Brightfield microscopy, 40× oil immersion · bone marrow aspirate smear
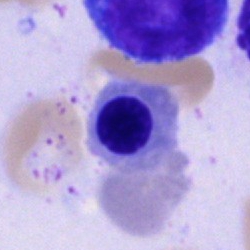{"cell_type": "normoblast", "lineage": "erythroid"}